Bone marrow aspirate smear — 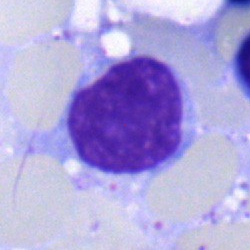 Q: What type of cell is this?
A: Lymphocyte.